Bone marrow smear:
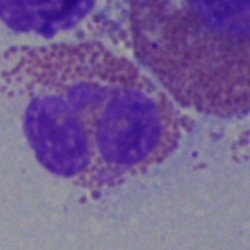 The cell is eosinophilic granulocyte.